Bone marrow aspirate smear:
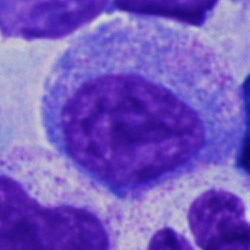

Specimen: bone marrow aspirate smear.
Classification: progranulocyte.